Peripheral blood smear — 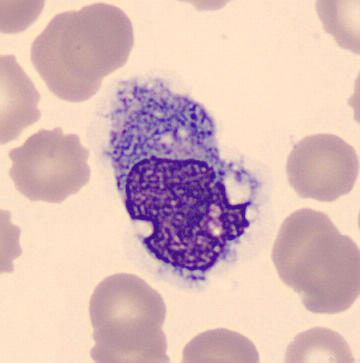This is a monocyte.